Bone marrow smear — 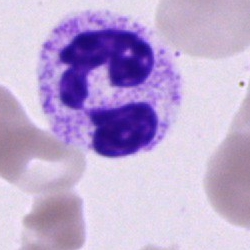
{"cell_type": "polymorphonuclear neutrophil"}